May-Grünwald-Giemsa/Pappenheim stain; bone marrow aspirate smear: 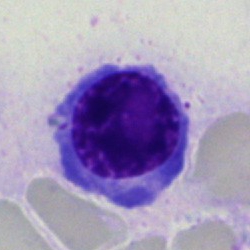
Classification: erythroblast.